Bone marrow smear — 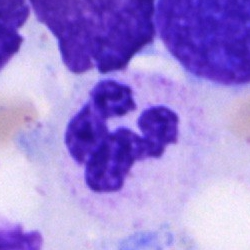

Cell at the center identified as a polymorphonuclear neutrophil.